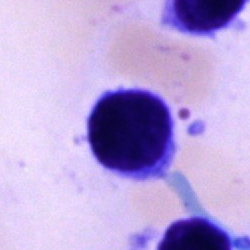
Morphological class = lymphocyte.